Bone marrow aspirate smear · 250×250
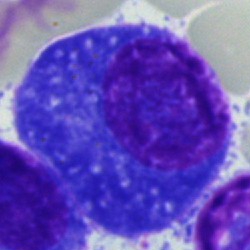 Plasma cell.